Bone marrow aspirate smear: 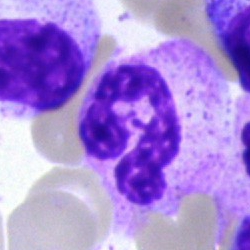{"cell_type": "segmented neutrophil", "lineage": "myeloid"}